Bone marrow smear
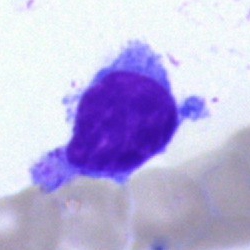Classification = blast.